Bone marrow smear; brightfield microscopy, 40× oil immersion — 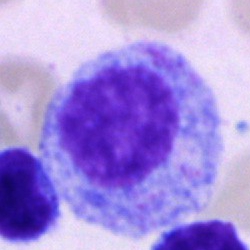

Cell type: promyelocyte.